Brightfield, 40× oil-immersion objective · bone marrow smear:
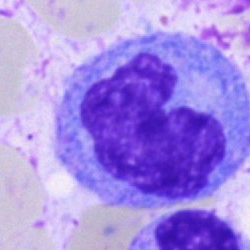

Q: What type of cell is this?
A: This is a monocyte.